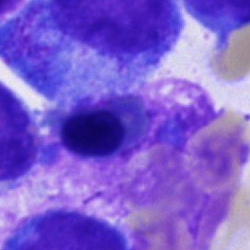 Erythroblast.